Brightfield microscopy, 40× oil immersion; bone marrow smear — 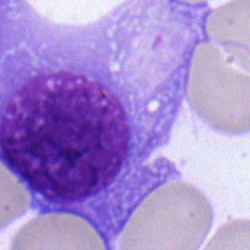Cell type = plasmacyte.